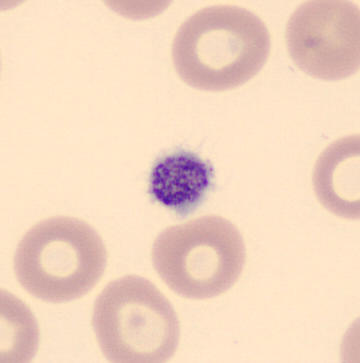

Morphology consistent with a platelet (thrombocyte). Preparation: Peripheral blood smear.